Peripheral blood film. Field centered on one cell — 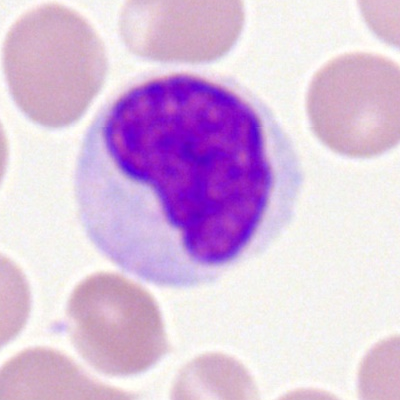

Q: Which cell type is shown here?
A: Monocyte.